Bone marrow smear:
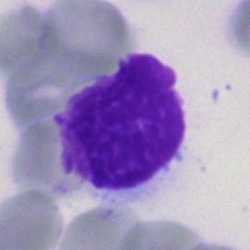 Cell type — artefact.